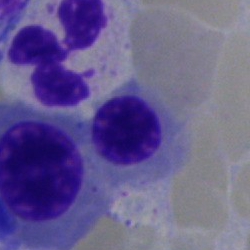
Single-cell crop from a bone marrow smear: erythroblast.